Field centered on one cell. Bone marrow aspirate smear. May-Grünwald-Giemsa stain: 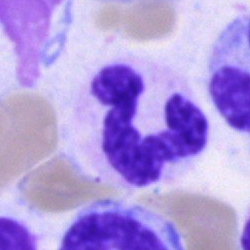
Cell = polymorphonuclear neutrophil.